Bone marrow smear.
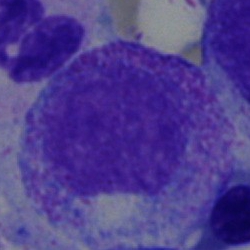

Q: What cell is this?
A: It is a progranulocyte.